Bone marrow smear.
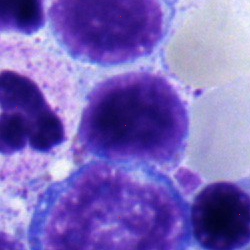Cell: lymphocyte.